400×400 · brightfield, 100× oil-immersion objective · peripheral blood film.
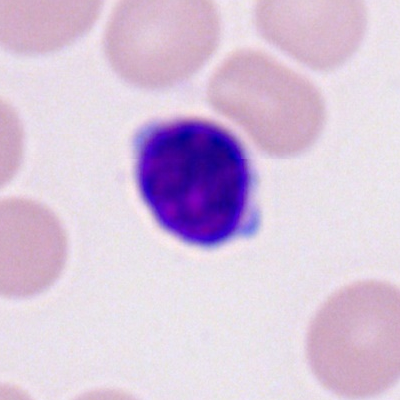Q: Which cell type is shown here?
A: Lymphocyte.